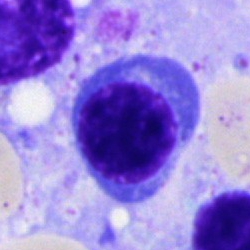

{"cell_type": "normoblast"}